Pappenheim-stained. Bone marrow smear — 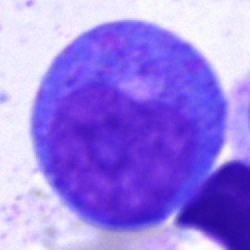

Morphology consistent with a progranulocyte.